Bone marrow aspirate smear.
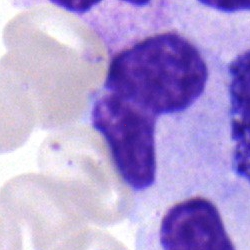

Impression — band neutrophil.